Bone marrow smear · brightfield, 40× oil-immersion objective · Pappenheim-stained — 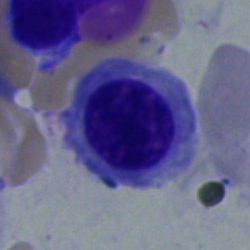

Classification: nucleated red blood cell.